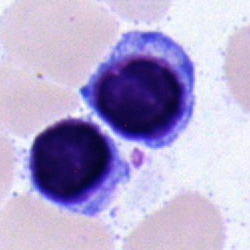
The cell shown is a neutrophil (segmented).